40× oil immersion. Bone marrow aspirate smear — 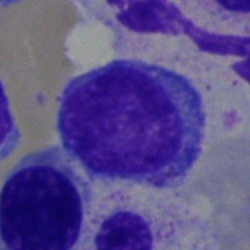Impression — lymphocyte.